Peripheral blood film
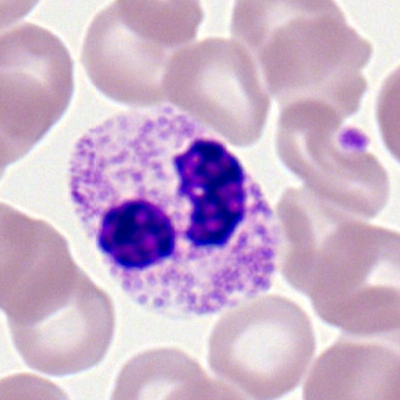

Impression → neutrophil (segmented).